Bone marrow smear: 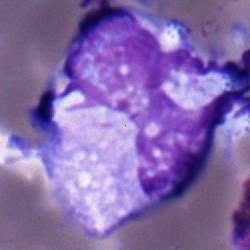
Morphology → monocyte.